Bone marrow smear: 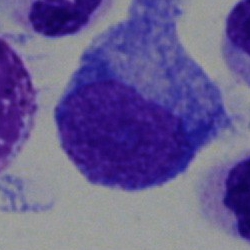 A progranulocyte.